Bone marrow aspirate smear: 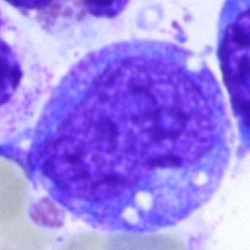 Specimen: bone marrow aspirate smear.
Cell type: metamyelocyte.
Lineage: myeloid.